360 by 363 pixels; peripheral blood smear.
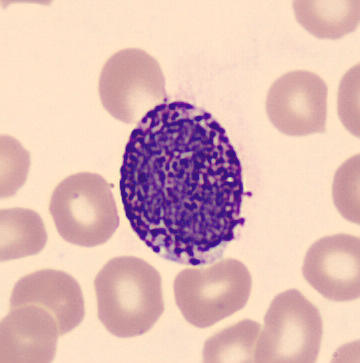

Cell = basophil.